Bone marrow smear — 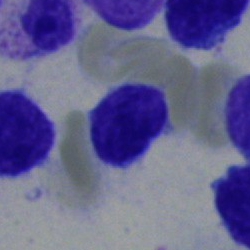Specimen: bone marrow aspirate smear.
Morphological class: lymphocyte.
Lineage: lymphoid.